Bone marrow aspirate smear
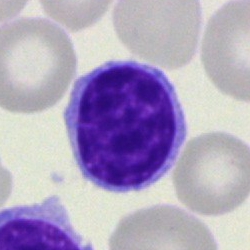

{"cell_type": "lymphocyte", "lineage": "lymphoid"}